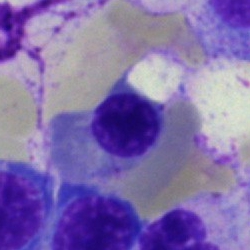Specimen: bone marrow smear.
Classification: erythroblast.
Lineage: erythroid.